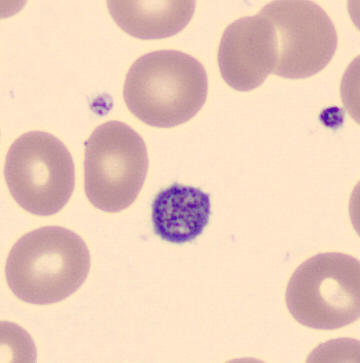

Preparation: Peripheral blood smear.
Cell type = thrombocyte.